250 by 250 pixels · bone marrow aspirate smear.
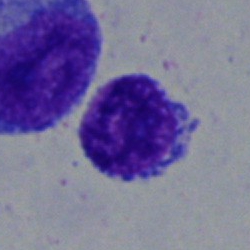

Cell: lymphocyte.